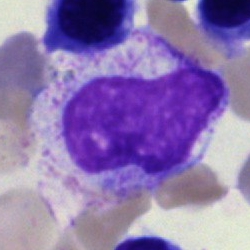 Showing a metamyelocyte.